Bone marrow aspirate smear
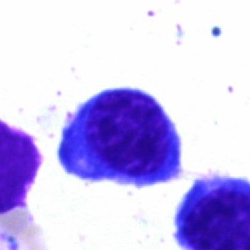 Impression → nucleated red blood cell.